Bone marrow aspirate smear:
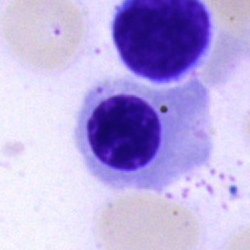Specimen: bone marrow aspirate smear.
Morphological class: normoblast.
Lineage: erythroid.